Bone marrow smear. 250 by 250 pixels:
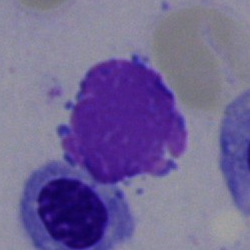Cell type — artifact.